Bone marrow smear — 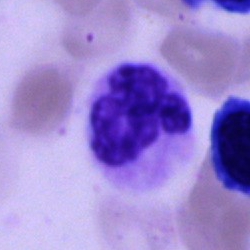The classification is neutrophil (segmented).